Bone marrow aspirate smear: 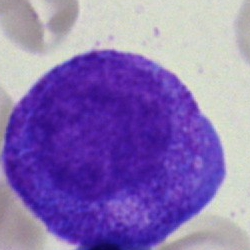 Specimen: bone marrow smear.
Morphological class: progranulocyte.
Lineage: myeloid.